Bone marrow smear; Pappenheim-stained
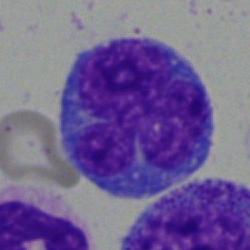Morphological class: blast.